Bone marrow aspirate smear
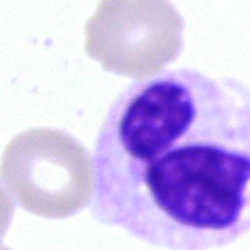
Specimen: bone marrow aspirate smear.
Morphological class: neutrophil (segmented).
Lineage: myeloid.